Bone marrow aspirate smear: 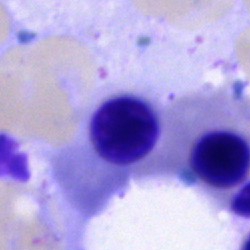A normoblast.